Bone marrow smear:
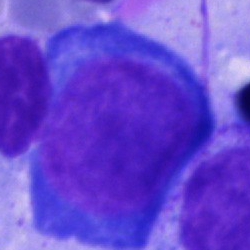
{"cell_type": "pronormoblast"}